400×400 px · peripheral blood smear · field centered on one cell — 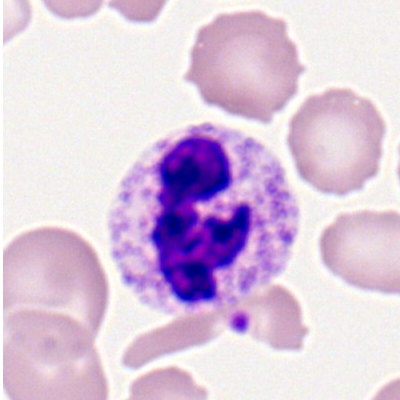 The cell type is neutrophil (segmented).